Bone marrow smear: 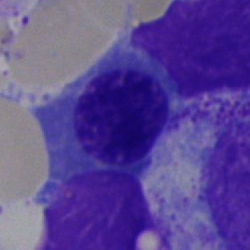

Morphology consistent with an erythroblast.